Bone marrow aspirate smear — 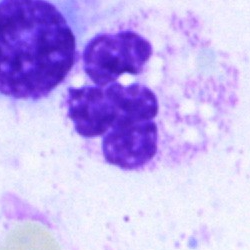Specimen: bone marrow aspirate smear.
Classification: neutrophil (segmented).
Lineage: myeloid.